MGG-stained · bone marrow aspirate smear — 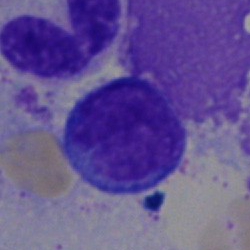
Morphology — lymphocyte.